Bone marrow smear:
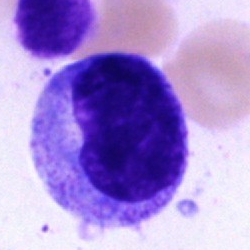 Cell at the center identified as a progranulocyte.